Pappenheim-stained; image size 250×250; bone marrow aspirate smear
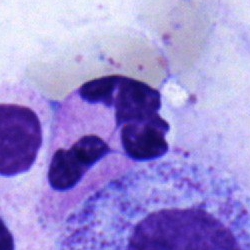 Morphology consistent with a segmented neutrophil.